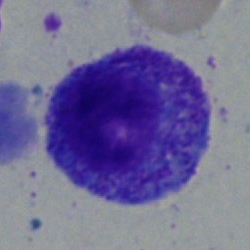
Cell at the center identified as a promyelocyte.